Cropped around one cell. Bone marrow smear.
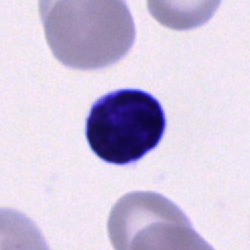
Impression → unidentifiable cell.